Bone marrow smear:
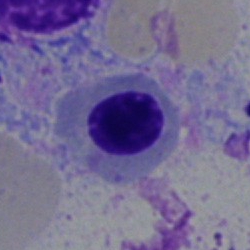
Nucleated red cell.